Brightfield, 40× oil-immersion objective · bone marrow aspirate smear:
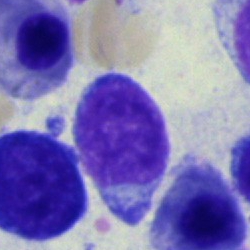 Classification — lymphocyte.